Bone marrow smear.
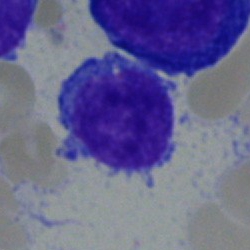
Specimen: bone marrow aspirate smear.
Cell type: lymphocyte.